Brightfield microscopy, 40× oil immersion. Bone marrow aspirate smear. 250×250 — 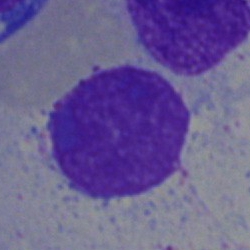 {"cell_type": "artefact"}